May-Grünwald-Giemsa/Pappenheim stain · bone marrow smear: 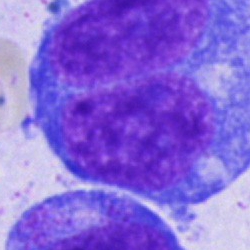

Morphology consistent with an unidentifiable cell.